May-Grünwald-Giemsa stain · bone marrow smear · 40× oil immersion
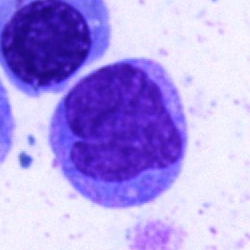
Q: What cell is this?
A: Monocyte.